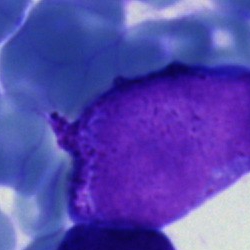
Q: What type of cell is this?
A: It is a blast.